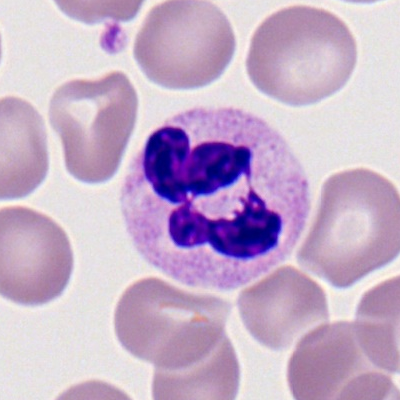
Cell type = neutrophil (segmented).